Bone marrow smear · 250×250:
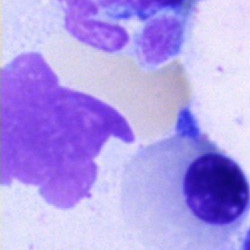
Cell at the center identified as an artifact.